Bone marrow smear. 250×250
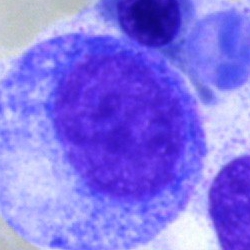
Showing a progranulocyte.